Bone marrow smear · 40× oil immersion:
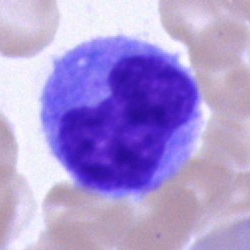The morphological class is monocyte.